250×250 px · May-Grünwald-Giemsa stain · bone marrow smear: 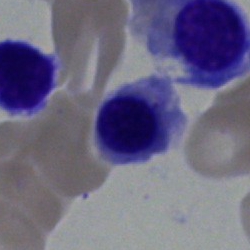
Q: What cell is this?
A: It is a normoblast.